Bone marrow aspirate smear
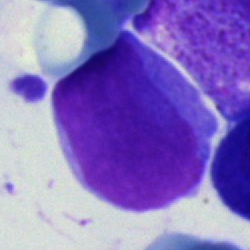
A blast cell.